Bone marrow smear. Image size 250×250:
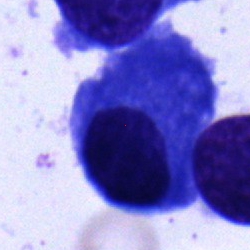 Morphology consistent with a plasma cell.